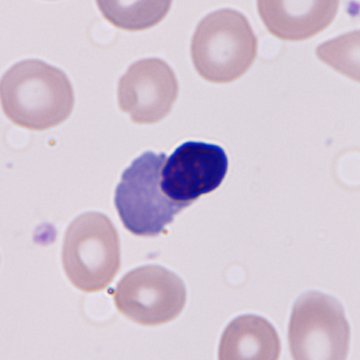

Morphology — normoblast.